Peripheral blood film
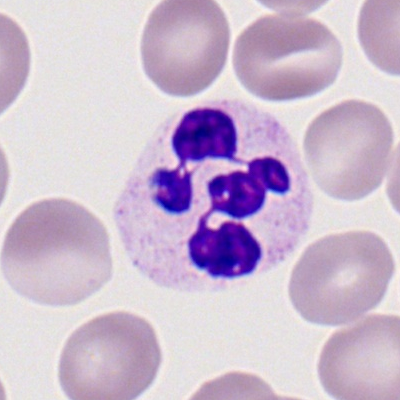The cell shown is a segmented neutrophil.